Bone marrow aspirate smear.
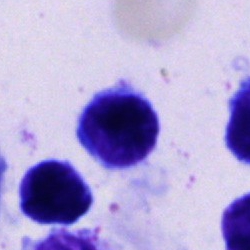

Q: Identify the cell.
A: A lymphocyte.